Peripheral blood film.
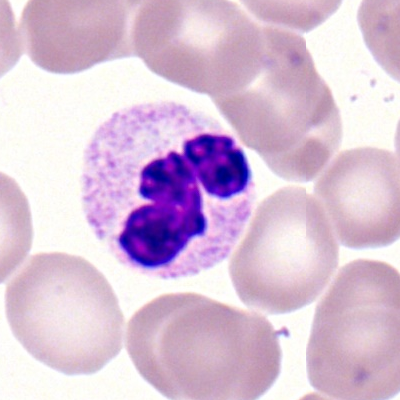
Specimen: peripheral blood film.
Classification: neutrophil (segmented).